Cell of interest centered in the field; 250 by 250 pixels; bone marrow smear
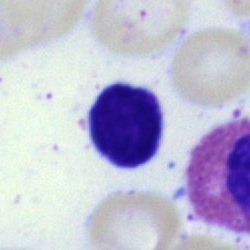
Classification: lymphocyte.